Brightfield, 40× oil-immersion objective; Pappenheim-stained; bone marrow smear: 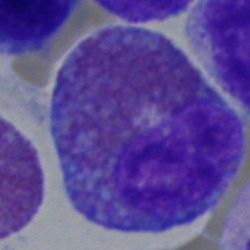
Morphology — eosinophilic granulocyte.